Bone marrow aspirate smear
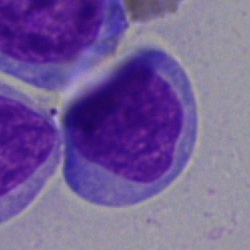Morphology consistent with a blast.